Bone marrow aspirate smear; MGG-stained:
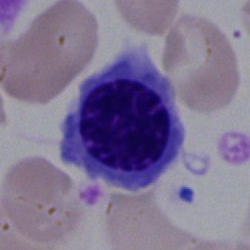
Q: What cell is this?
A: This is a nucleated red cell.